Peripheral blood film.
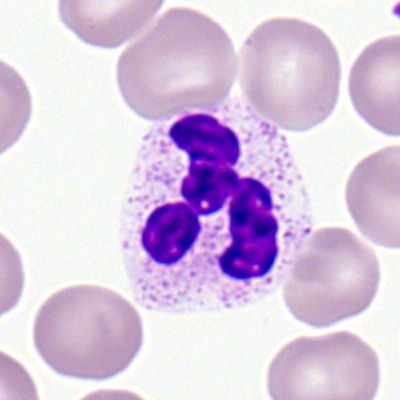 Specimen: peripheral blood film.
Cell: neutrophil (segmented).